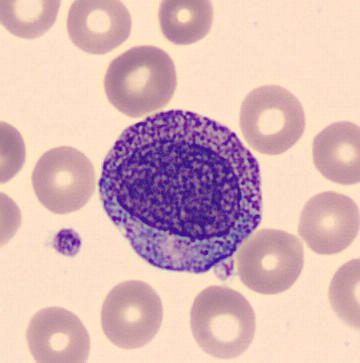
Showing a progranulocyte.

Acquisition: Peripheral blood smear.